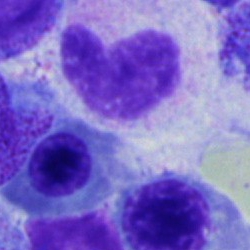 Classification = neutrophil (band).